Bone marrow smear — 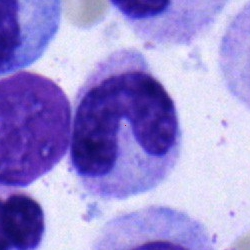

This is a stab cell.